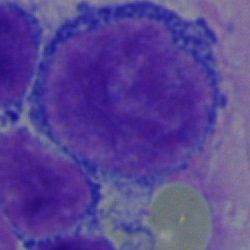
Showing a pronormoblast.